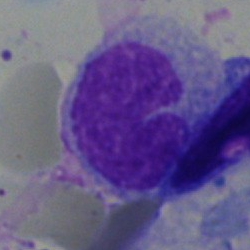Specimen: bone marrow smear.
Cell: monocyte.
Lineage: myeloid.